Bone marrow smear; single-cell crop; May-Grünwald-Giemsa stain:
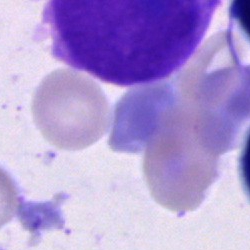 Unidentifiable cell.